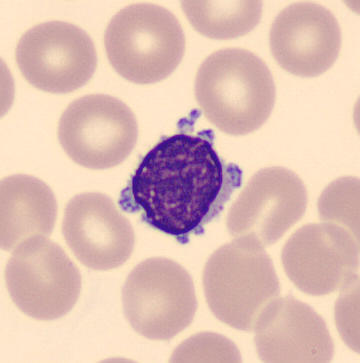Peripheral blood smear · May-Grünwald-Giemsa-stained · field centered on one cell. Cell = lymphocyte.